Bone marrow smear; May-Grünwald-Giemsa/Pappenheim stain
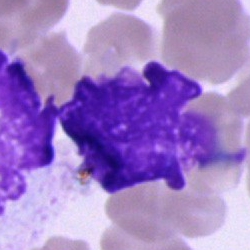

Q: What is shown here?
A: It is an artefact.